May-Grünwald-Giemsa/Pappenheim stain. Bone marrow aspirate smear. Cell of interest centered in the field: 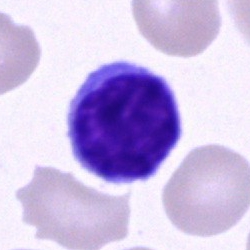

Classification = lymphocyte.